Bone marrow smear.
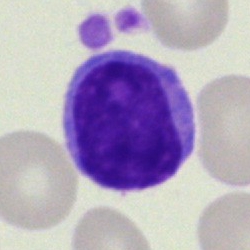

Specimen: bone marrow aspirate smear.
Classification: lymphocyte.
Lineage: lymphoid.